Bone marrow aspirate smear.
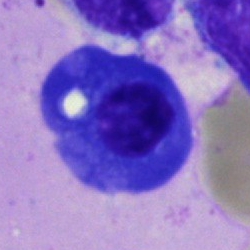Cell: plasmacyte.